Bone marrow smear; 40× objective, oil immersion — 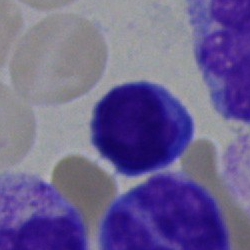
{"cell_type": "lymphocyte"}